Bone marrow aspirate smear.
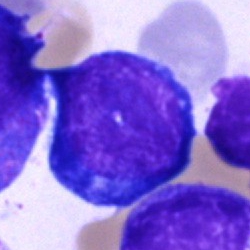 Morphology — proerythroblast.